Bone marrow aspirate smear.
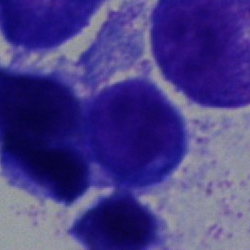
A lymphocyte.